Field centered on one cell; peripheral blood film.
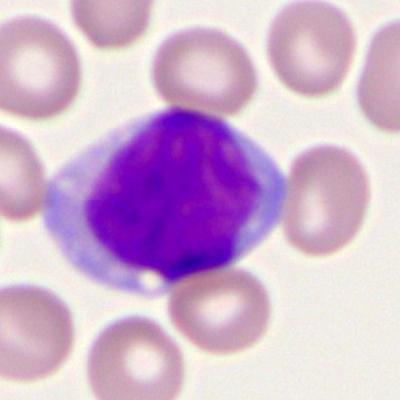
A myeloblast.